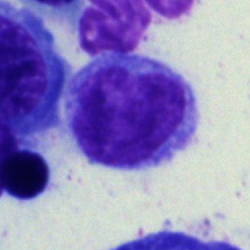 Lymphocyte.